Image size 250×250. Bone marrow aspirate smear. Field centered on one cell:
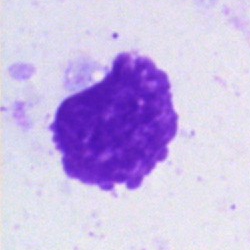
Cell — artefact.